Bone marrow smear: 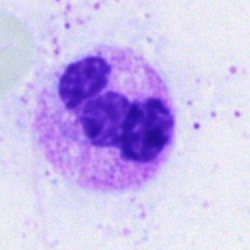Specimen: bone marrow smear.
Cell type: segmented neutrophil.